Peripheral blood smear: 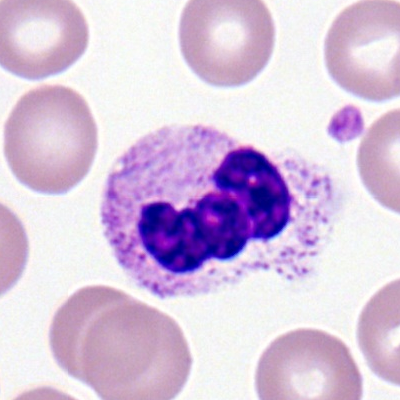Q: Identify the cell.
A: Segmented neutrophil.